Bone marrow aspirate smear · 250×250 — 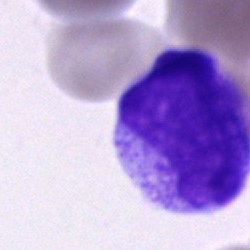 Morphology — unidentifiable cell.